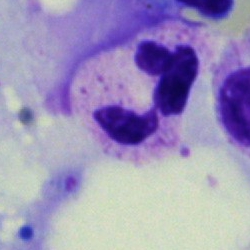

A segmented neutrophil on a bone marrow smear.